Bone marrow smear · May-Grünwald-Giemsa stain · 40× oil immersion.
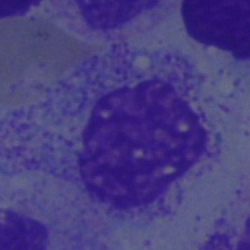Morphology → myelocyte.